Bone marrow smear:
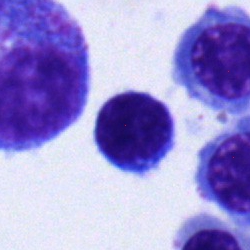 Q: Which cell type is shown here?
A: A lymphocyte.